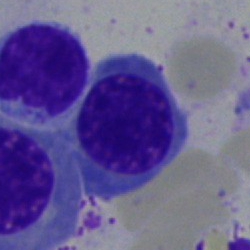
Specimen: bone marrow smear.
Morphological class: nucleated red blood cell.